Bone marrow aspirate smear:
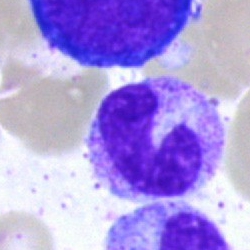

Q: Which cell type is shown here?
A: A band-form neutrophil.